Bone marrow smear
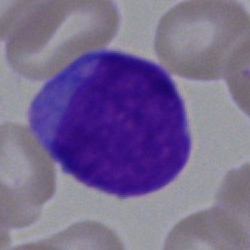Cell at the center identified as a blast.